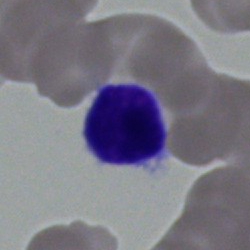 This is a lymphocyte.